Bone marrow smear: 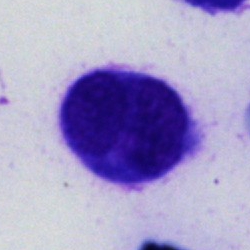
The classification is unidentifiable cell.